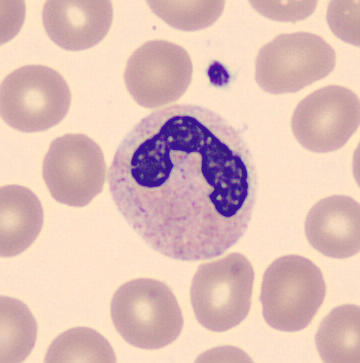 Cell = band neutrophil. May-Grünwald-Giemsa-stained · peripheral blood smear.